Bone marrow aspirate smear; May-Grünwald-Giemsa stain.
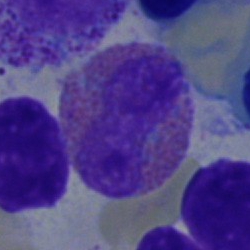 An eosinophilic granulocyte.